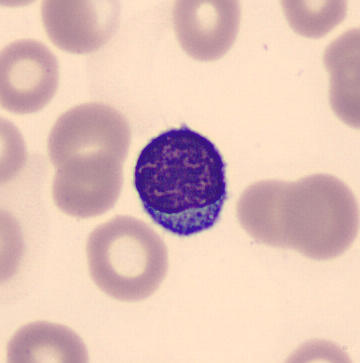Image: Peripheral blood smear. Identified as a lymphocyte.